40× oil immersion. Bone marrow aspirate smear
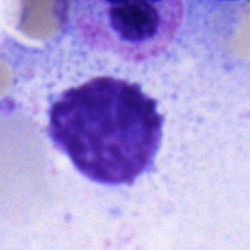Q: What is the morphological classification of this cell?
A: It is a lymphocyte.